Field centered on one cell; bone marrow aspirate smear; 40× oil immersion
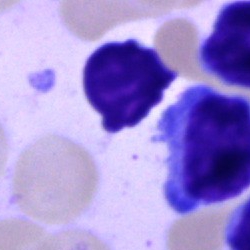

The classification is lymphocyte.